Brightfield, 40× oil-immersion objective. Bone marrow aspirate smear
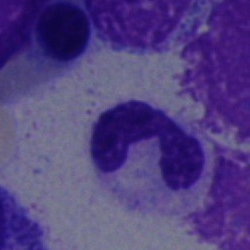
{"cell_type": "neutrophil (segmented)", "lineage": "myeloid"}